Pappenheim-stained; bone marrow aspirate smear — 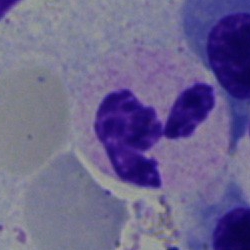 Classification: neutrophil (segmented).